Bone marrow smear: 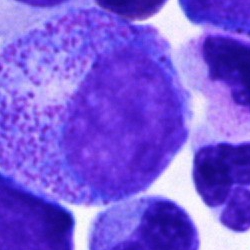
This is a progranulocyte.